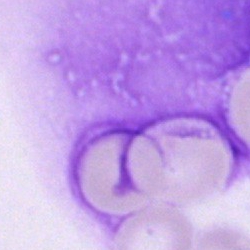 Q: What is shown here?
A: It is an artefact.